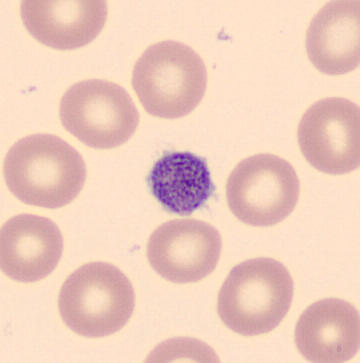
Q: What is shown here?
A: This is a platelet (thrombocyte). Image: Peripheral blood film.